40× objective, oil immersion · bone marrow aspirate smear · single-cell crop:
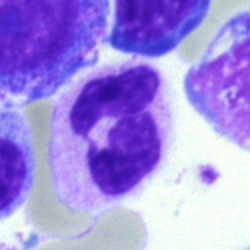

The cell type is segmented neutrophil.